Bone marrow aspirate smear; 40× objective, oil immersion:
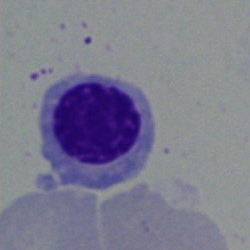

{"cell_type": "nucleated red blood cell"}